Peripheral blood film
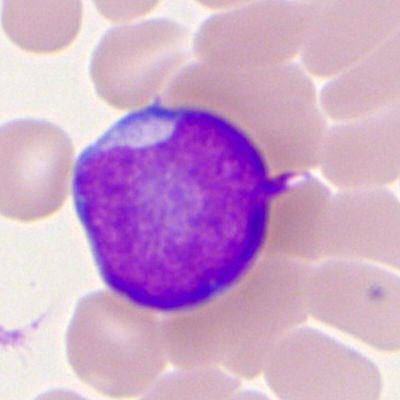

Impression → myeloblast.